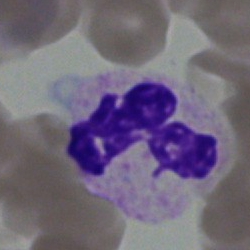Cell at the center identified as a neutrophil (segmented).